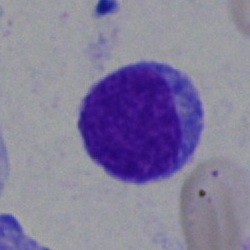Cell at the center identified as a lymphocyte.